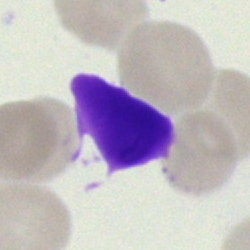 The morphological class is artifact.